Bone marrow smear.
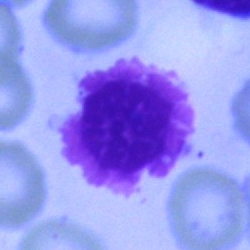An artifact.